Peripheral blood smear: 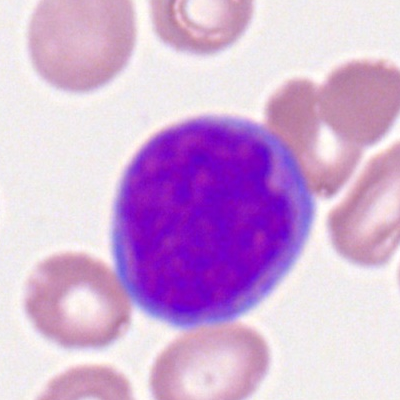

The cell shown is a myeloblast.